Romanowsky-type stain · peripheral blood film · 100× oil immersion — 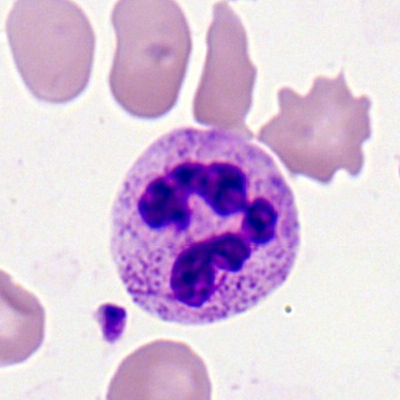Morphology consistent with a neutrophil (segmented).